Bone marrow smear — 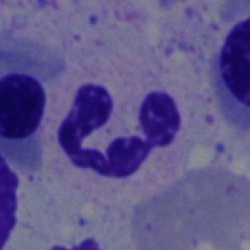

Q: What type of cell is this?
A: It is a polymorphonuclear neutrophil.